Peripheral blood film: 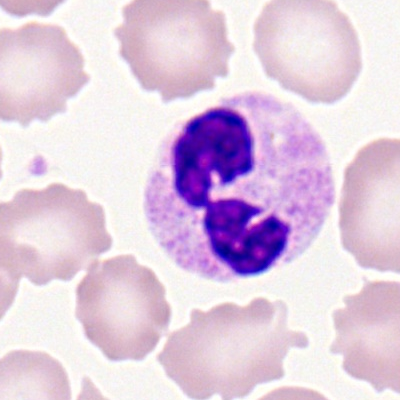
Specimen: peripheral blood film.
Morphological class: neutrophil (segmented).
Lineage: myeloid.